Bone marrow smear
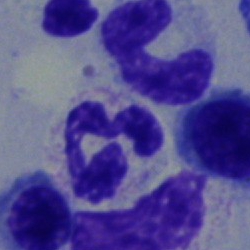{"cell_type": "polymorphonuclear neutrophil", "lineage": "myeloid"}